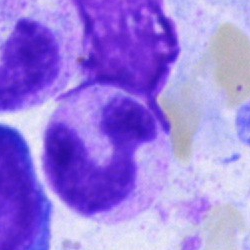Cell type: segmented neutrophil.